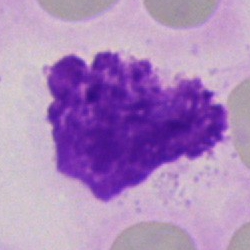

Cell at the center identified as an artefact.